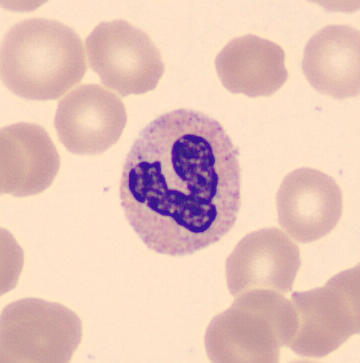
Peripheral blood smear. Single-cell crop. Q: What is the morphological classification of this cell?
A: This is a segmented neutrophil.